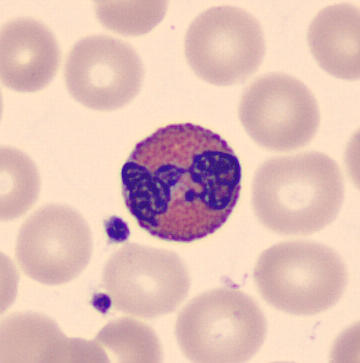

Identified as an eosinophilic granulocyte.